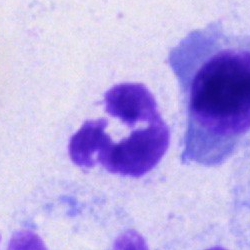Cell at the center identified as a neutrophil (segmented).